Romanowsky-stained; peripheral blood smear; image size 400×400 — 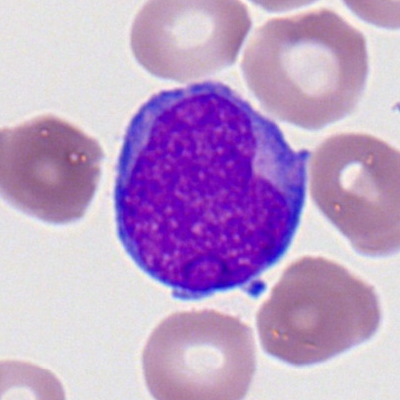

The cell shown is a myeloblast.